250×250. Bone marrow aspirate smear — 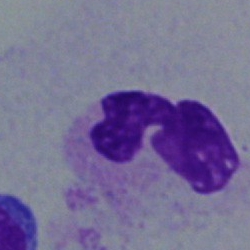 The cell is neutrophil (segmented).